Bone marrow smear. 250×250 px. May-Grünwald-Giemsa/Pappenheim stain:
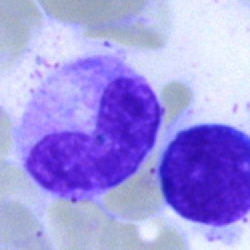{"cell_type": "band-form neutrophil"}